Romanowsky-type stain · 100× oil immersion · peripheral blood film:
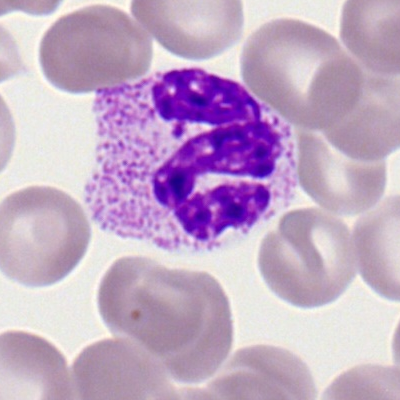 The cell shown is a segmented neutrophil.